Bone marrow aspirate smear. May-Grünwald-Giemsa/Pappenheim stain
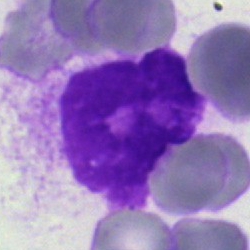Specimen: bone marrow aspirate smear.
Classification: artifact.